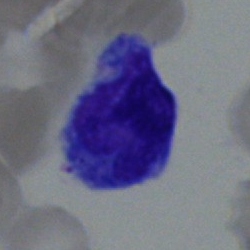
Impression — monocyte.